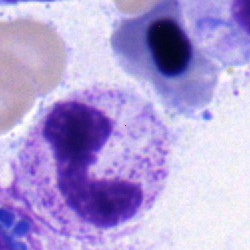 Classification — stab cell.